Bone marrow smear. Image size 250×250 — 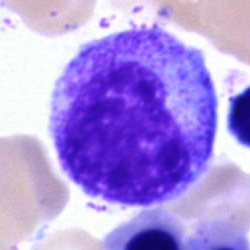Specimen: bone marrow smear.
Cell type: progranulocyte.